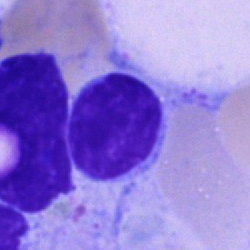
Morphology consistent with a lymphocyte.